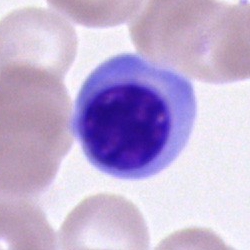Impression → nucleated red blood cell.